Peripheral blood smear.
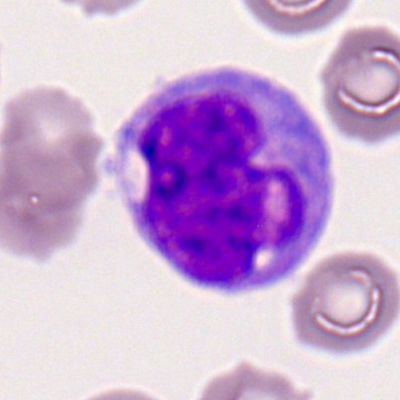

Q: What is shown here?
A: Monocyte.